40× oil immersion; May-Grünwald-Giemsa stain; bone marrow smear: 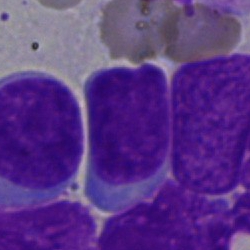Cell = lymphocyte.